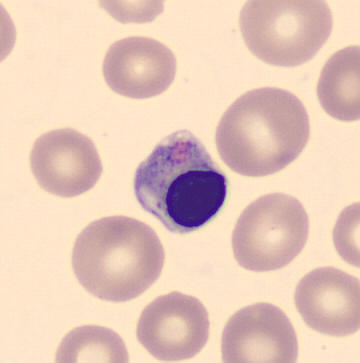
Q: What is the morphological classification of this cell?
A: This is an erythroblast.